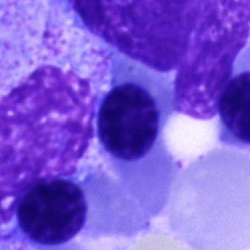 The cell type is unidentifiable cell.